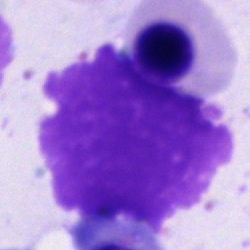 Bone marrow smear showing an artefact.